Bone marrow smear. Brightfield, 40× oil-immersion objective:
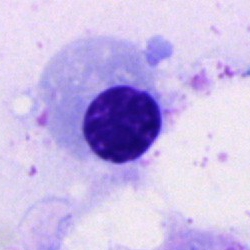
Cell = normoblast.